Bone marrow aspirate smear: 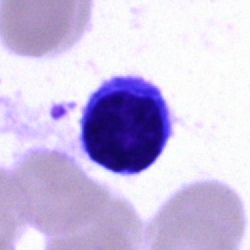 The cell shown is a lymphocyte.